Peripheral blood film.
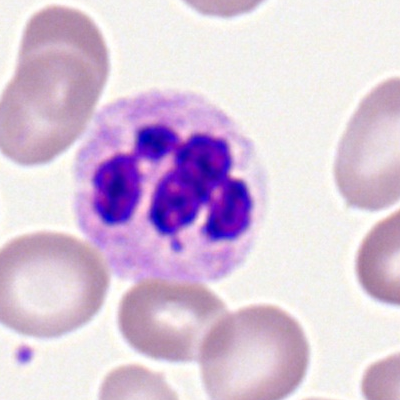

A polymorphonuclear neutrophil.